Bone marrow aspirate smear
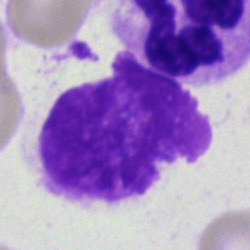

Specimen: bone marrow aspirate smear.
Cell: artifact.